Bone marrow smear; 40× objective, oil immersion; Pappenheim-stained
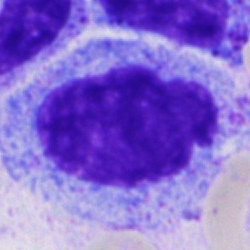 {"cell_type": "promyelocyte", "lineage": "myeloid"}